Bone marrow aspirate smear — 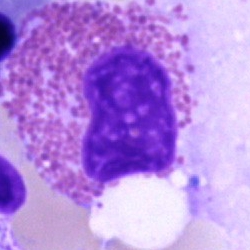 Q: Which cell type is shown here?
A: It is an eosinophilic granulocyte.